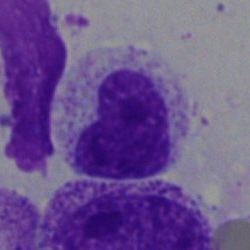 Q: What type of cell is this?
A: Metamyelocyte.